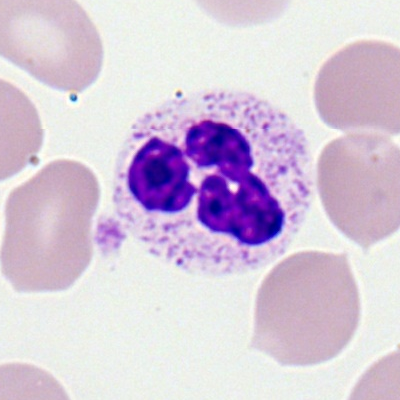 Morphological class: segmented neutrophil.